Bone marrow smear:
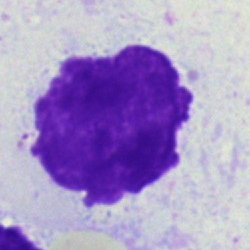
Impression — artifact.